Bone marrow aspirate smear
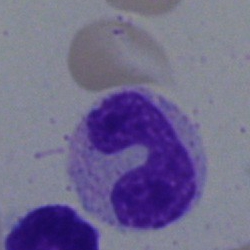
This is a band neutrophil.